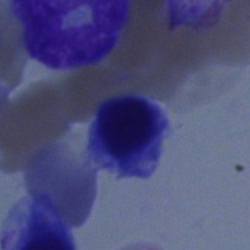
Morphology consistent with a nucleated red cell.